Brightfield, 40× oil-immersion objective · cropped around one cell · bone marrow aspirate smear.
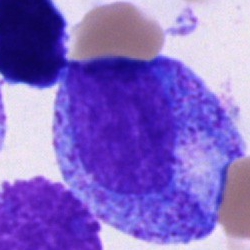

The cell type is promyelocyte.